Pappenheim-stained · bone marrow aspirate smear: 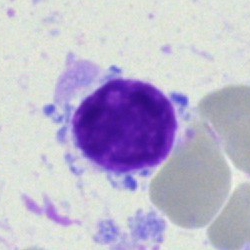

Morphology consistent with a lymphocyte.